Brightfield microscopy, 40× oil immersion. Bone marrow smear.
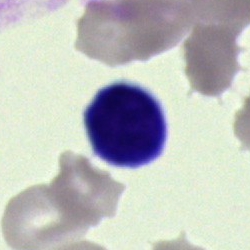
Morphology → lymphocyte.